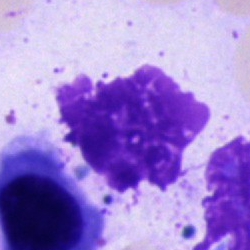
Classification = artifact.